Bone marrow smear; 250 by 250 pixels
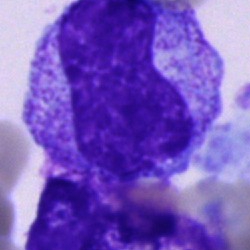
Classification — promyelocyte.